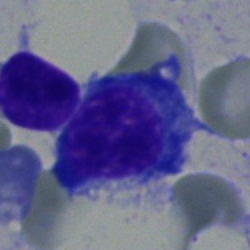Q: What is the morphological classification of this cell?
A: This is a plasma cell.